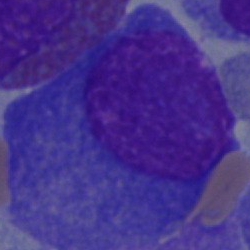Bone marrow smear showing a plasmacyte.